Bone marrow aspirate smear
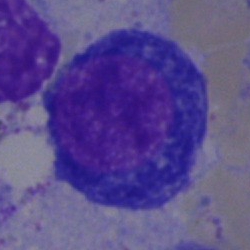 The classification is nucleated red cell.